Bone marrow aspirate smear: 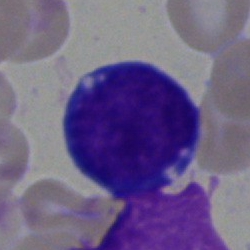
Q: What type of cell is this?
A: A blast.